Bone marrow aspirate smear; Pappenheim-stained; 250×250 — 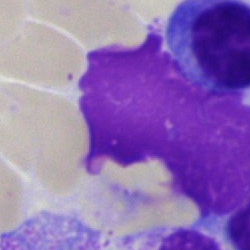

Impression — artefact.